Field centered on one cell · bone marrow aspirate smear:
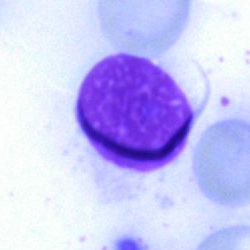Classification — unidentifiable cell.